Bone marrow smear
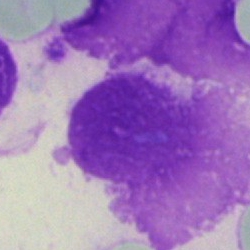Q: What is shown here?
A: It is an artefact.